Bone marrow aspirate smear:
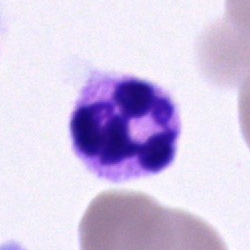 Cell at the center identified as a neutrophil (segmented).